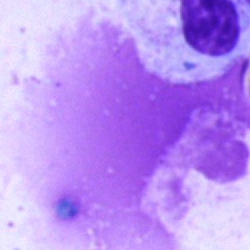 Single-cell crop from a bone marrow smear: artifact.